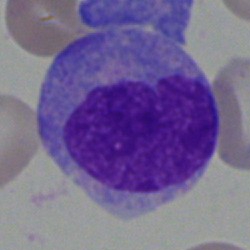 Impression — monocyte.